Bone marrow smear
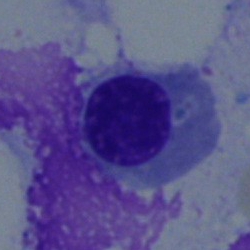

Morphology → nucleated red blood cell.